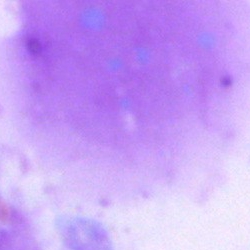

Specimen: bone marrow aspirate smear.
Cell: artefact.